Bone marrow aspirate smear. 40× oil immersion. Cell of interest centered in the field: 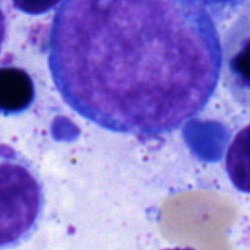

This is a proerythroblast.